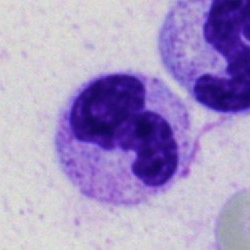

A segmented neutrophil.